Bone marrow aspirate smear
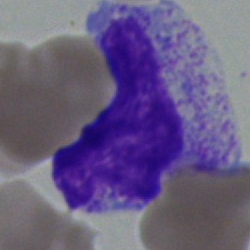 The cell shown is a myelocyte.